Bone marrow aspirate smear; cropped around one cell:
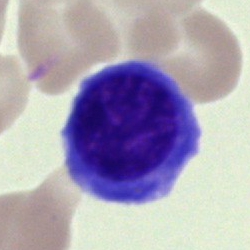 Cell type — blast.